Bone marrow smear — 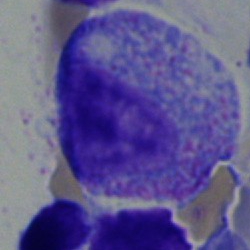 Cell = progranulocyte.